Bone marrow aspirate smear.
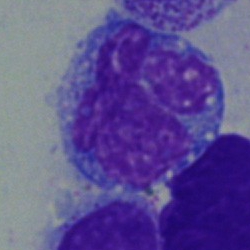Impression — monocyte.